Brightfield, 40× oil-immersion objective; bone marrow aspirate smear: 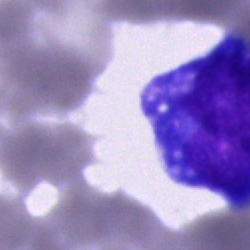 Showing a blast cell.